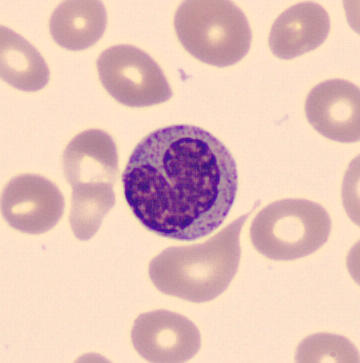
A metamyelocyte. Peripheral blood film.